MGG-stained · bone marrow aspirate smear · brightfield, 40× oil-immersion objective: 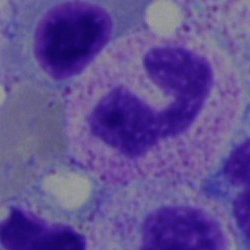The classification is segmented neutrophil.